250×250. Bone marrow smear.
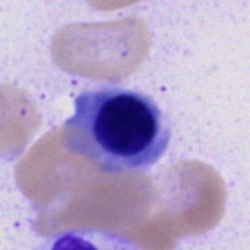

Normoblast.